250×250 px. Bone marrow aspirate smear
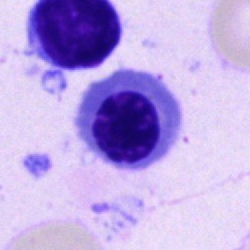 Specimen: bone marrow smear.
Cell: normoblast.